Single-cell crop; MGG-stained; bone marrow smear — 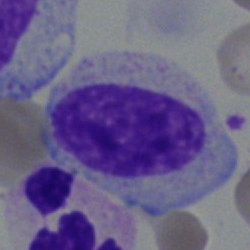 The cell shown is a myelocyte.